MGG-stained. Bone marrow smear. Field centered on one cell — 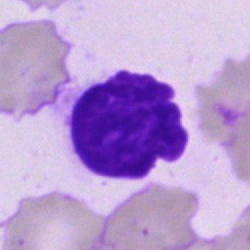

Specimen: bone marrow aspirate smear.
Morphological class: artefact.